40× oil immersion · bone marrow smear · field centered on one cell: 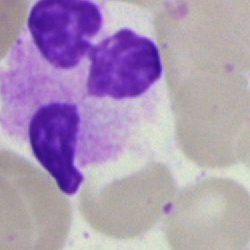The morphological class is segmented neutrophil.